Peripheral blood smear: 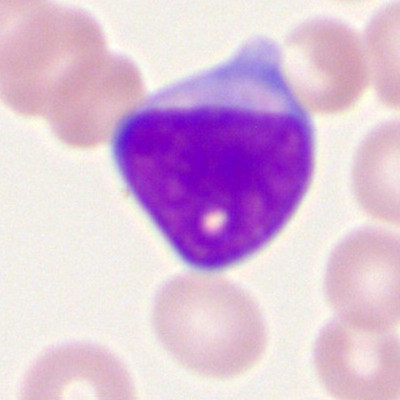 This is a myeloblast.